Bone marrow aspirate smear
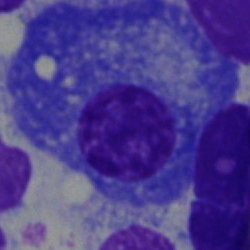

Morphological class — plasma cell.